Bone marrow aspirate smear · 250 by 250 pixels: 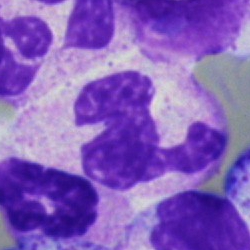
The morphological class is neutrophil (segmented).